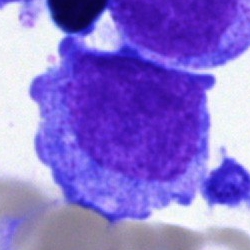Morphology consistent with a promyelocyte.